Cropped around one cell · Pappenheim-stained · bone marrow aspirate smear:
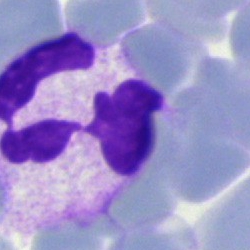

Impression — segmented neutrophil.